Bone marrow aspirate smear: 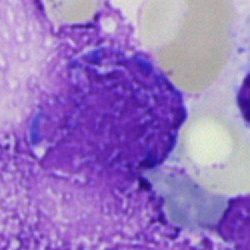

Classification = artefact.